Bone marrow smear.
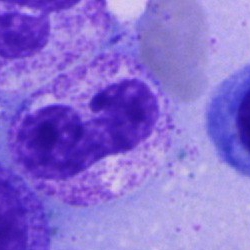

Morphology → band neutrophil.